Brightfield, 40× oil-immersion objective · bone marrow smear: 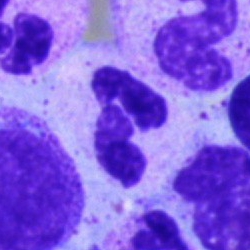 Specimen: bone marrow aspirate smear.
Cell: polymorphonuclear neutrophil.